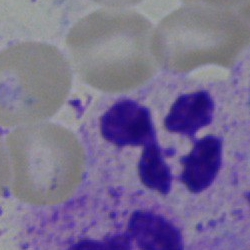
Impression — segmented neutrophil.